Bone marrow smear.
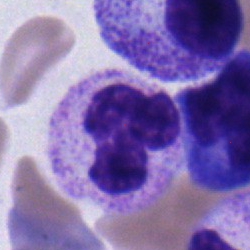 Cell = band-form neutrophil.